Cropped around one cell · bone marrow aspirate smear
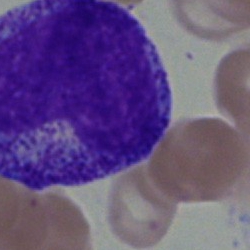

Promyelocyte.